Bone marrow smear. 40× oil immersion — 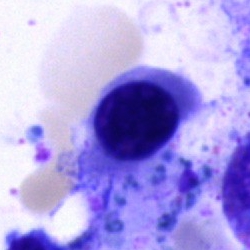
Q: What type of cell is this?
A: An erythroblast.